40× objective, oil immersion · MGG-stained · bone marrow aspirate smear:
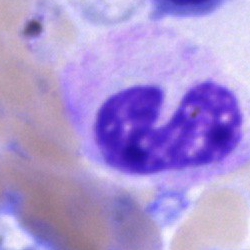
{"cell_type": "neutrophil (band)"}